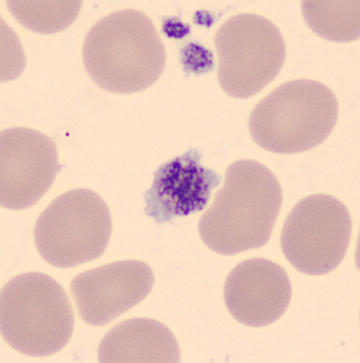Q: What is shown here?
A: Thrombocyte. Peripheral blood smear.